Bone marrow smear: 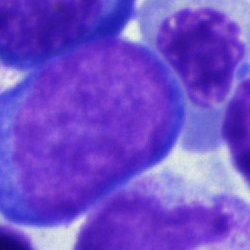 Blast.